Bone marrow aspirate smear: 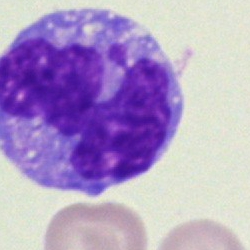

Cell: monocyte.